Bone marrow smear: 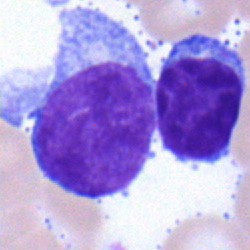Specimen: bone marrow smear.
Classification: lymphocyte.
Lineage: lymphoid.